Bone marrow smear.
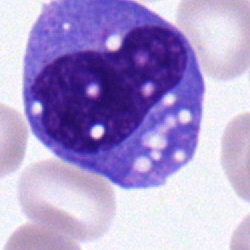

A monocyte.